Bone marrow smear
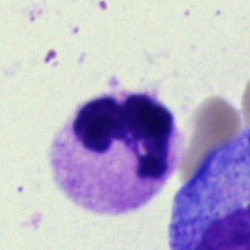Polymorphonuclear neutrophil.